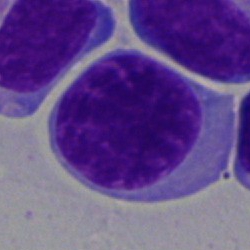Cell type: blast cell.